MGG-stained; cropped around one cell; bone marrow aspirate smear:
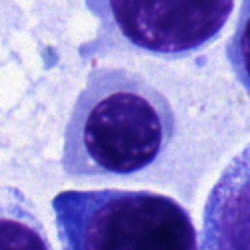 This is a nucleated red cell.